Peripheral blood smear
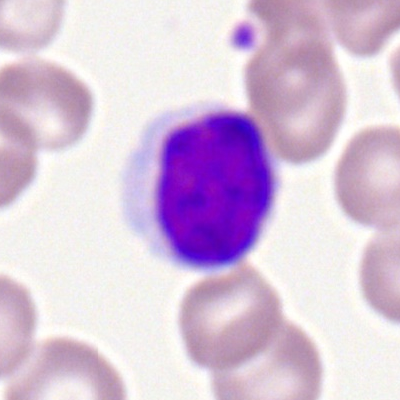
{"cell_type": "lymphocyte"}